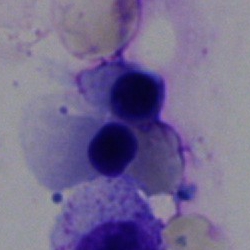
Q: Which cell type is shown here?
A: It is a nucleated red cell.